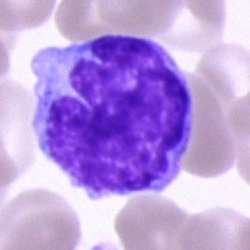
Monocyte.